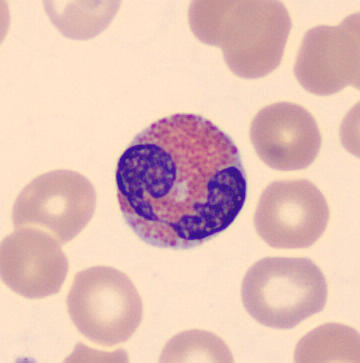
Acquisition: Peripheral blood film.
Eosinophilic granulocyte.